Bone marrow aspirate smear:
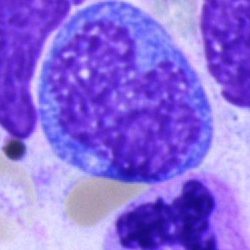

Q: What is shown here?
A: A monocyte.